Bone marrow smear: 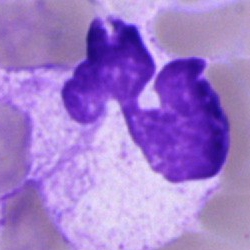

Specimen: bone marrow aspirate smear.
Morphological class: neutrophil (segmented).